Bone marrow smear.
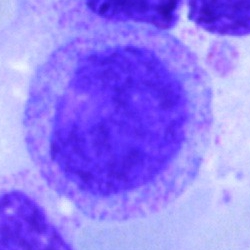
Cell type: myelocyte.